Bone marrow aspirate smear · Pappenheim-stained — 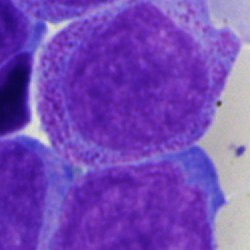 Morphological class — promyelocyte.